Cropped around one cell · bone marrow aspirate smear: 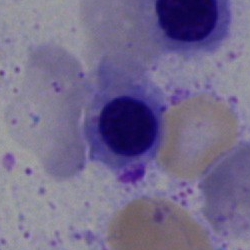
The cell shown is a normoblast.